Romanowsky stain · peripheral blood smear
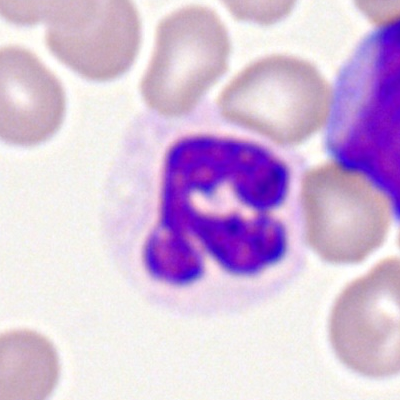
{"cell_type": "polymorphonuclear neutrophil", "lineage": "myeloid"}